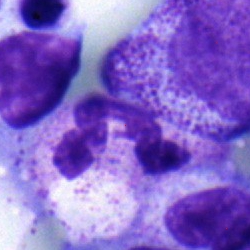 Q: What cell is this?
A: A segmented neutrophil.